40× objective, oil immersion · bone marrow aspirate smear:
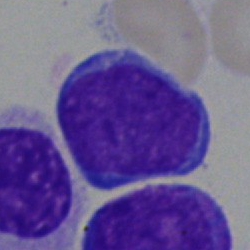 Impression — blast cell.